400 by 400 pixels. Peripheral blood film:
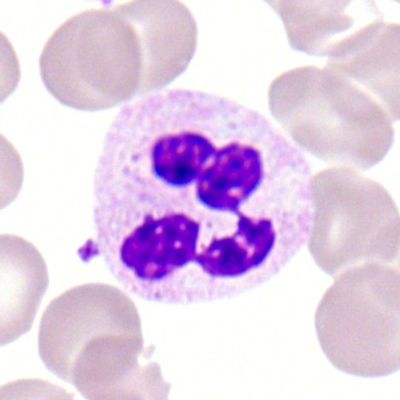Polymorphonuclear neutrophil.